Bone marrow aspirate smear
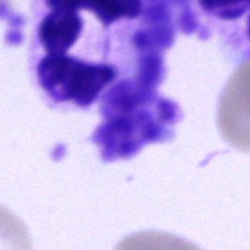
Q: What is shown here?
A: It is an artifact.